250×250. Bone marrow smear:
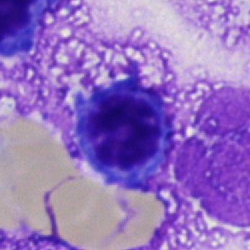Q: Identify the cell.
A: Erythroblast.